Peripheral blood smear:
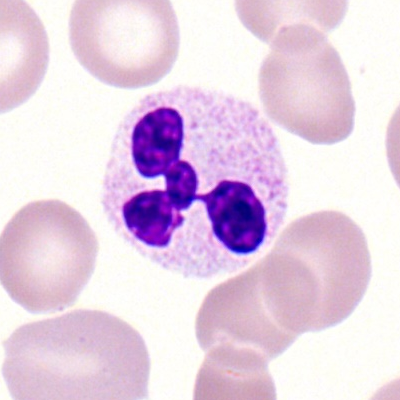 Morphological class — polymorphonuclear neutrophil.